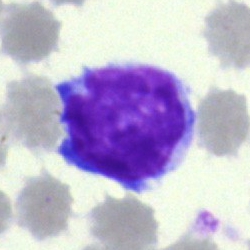Cell: lymphocyte.